Peripheral blood film
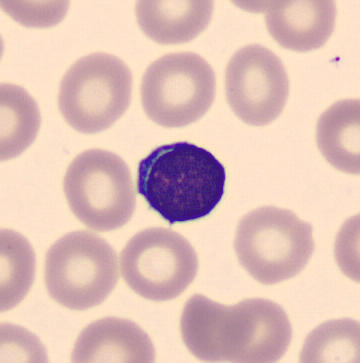Lymphocyte.